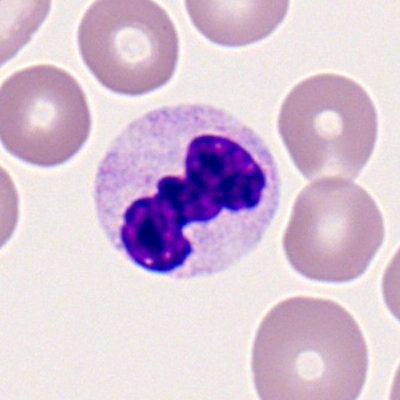 Cell type = segmented neutrophil.